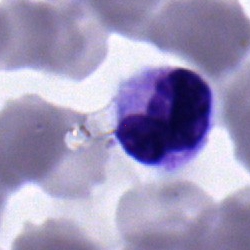 The cell is neutrophil (segmented).